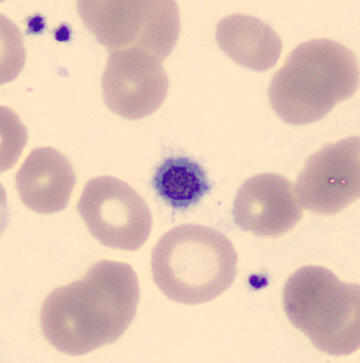
Cell type: platelet (thrombocyte).